Bone marrow aspirate smear; May-Grünwald-Giemsa/Pappenheim stain.
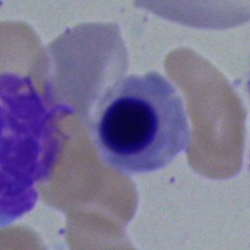

Specimen: bone marrow aspirate smear.
Cell: nucleated red cell.
Lineage: erythroid.